250 by 250 pixels. Bone marrow smear:
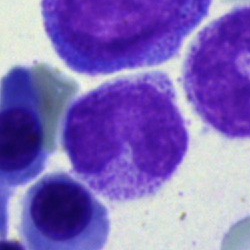

Q: What cell is this?
A: This is a stab cell.